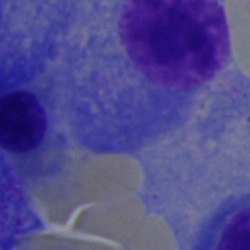
Morphological class — plasma cell.